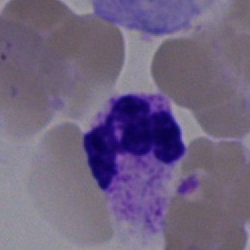 Cell = segmented neutrophil.